Bone marrow aspirate smear — 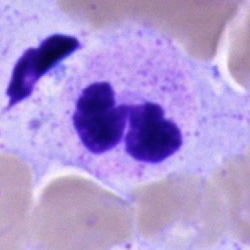 Cell type = neutrophil (segmented).